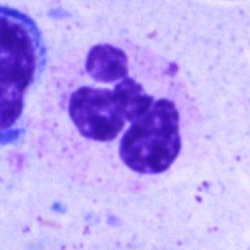

Cell at the center identified as a neutrophil (segmented).